Bone marrow aspirate smear; brightfield microscopy, 40× oil immersion.
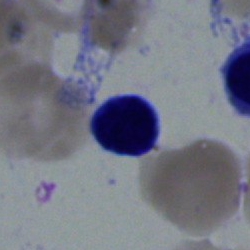

Q: What is the morphological classification of this cell?
A: This is a lymphocyte.